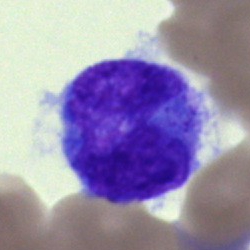
Q: Identify the cell.
A: This is a monocyte.